250 by 250 pixels. Bone marrow smear. 40× objective, oil immersion:
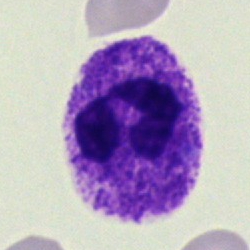 Specimen: bone marrow smear.
Morphological class: segmented neutrophil.
Lineage: myeloid.